Bone marrow aspirate smear.
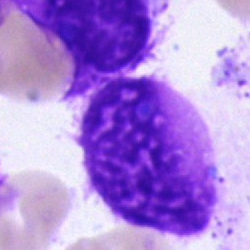
Cell at the center identified as an artifact.